Peripheral blood film
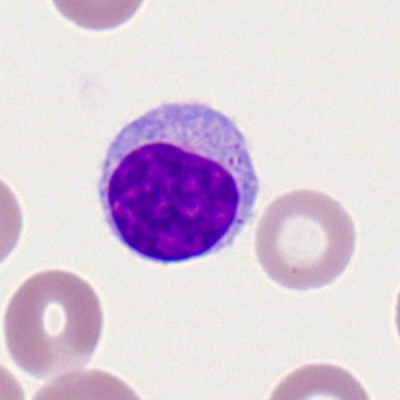
Q: What cell is this?
A: Lymphocyte.